Bone marrow aspirate smear · 250×250 px · 40× oil immersion:
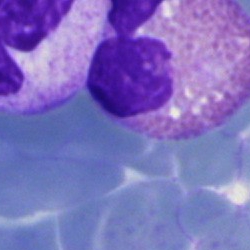
Cell = artifact.